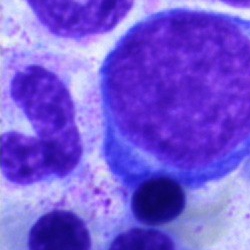

Q: Identify the cell.
A: This is a pronormoblast.